Bone marrow smear
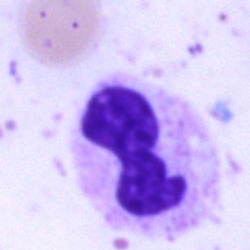

This is a segmented neutrophil.